MGG-stained. Bone marrow aspirate smear. Brightfield, 40× oil-immersion objective.
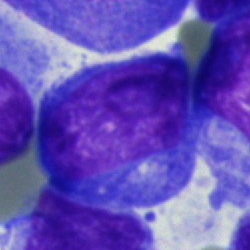
Cell = blast cell.